Peripheral blood smear
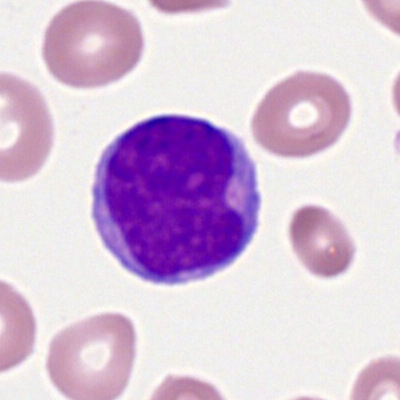
The cell type is myeloblast.